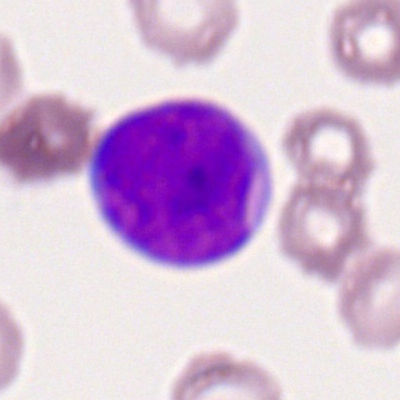

Q: What cell is this?
A: A myeloid blast.